250×250. 40× oil immersion. Bone marrow smear: 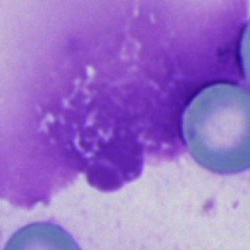 The cell is artifact.